Bone marrow smear — 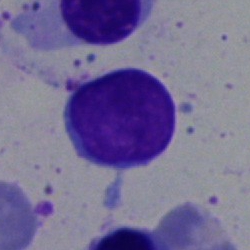
Cell: segmented neutrophil.